Bone marrow aspirate smear: 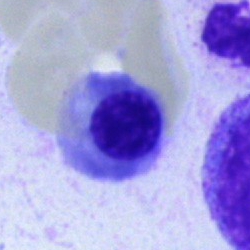 Q: What cell is this?
A: This is a nucleated red blood cell.